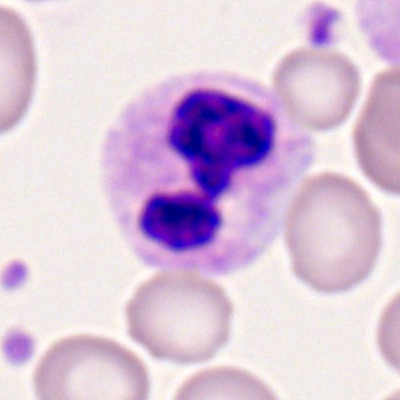
Cell type — polymorphonuclear neutrophil.